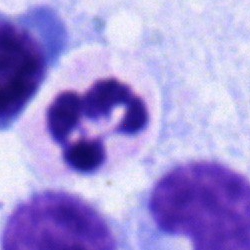 Q: What type of cell is this?
A: This is a neutrophil (segmented).